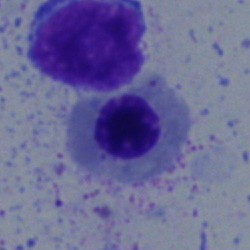 Specimen: bone marrow smear.
Cell: erythroblast.